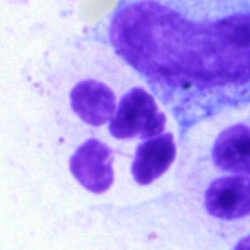 Impression → segmented neutrophil.